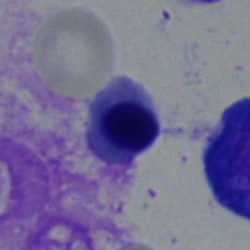 The cell type is nucleated red cell.